Bone marrow smear.
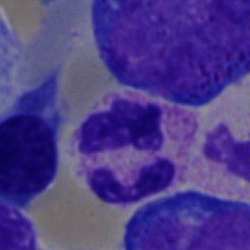Impression → segmented neutrophil.